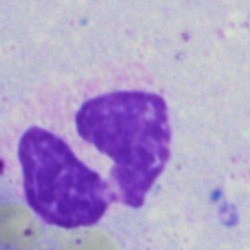

Classification — artefact.